Peripheral blood smear — 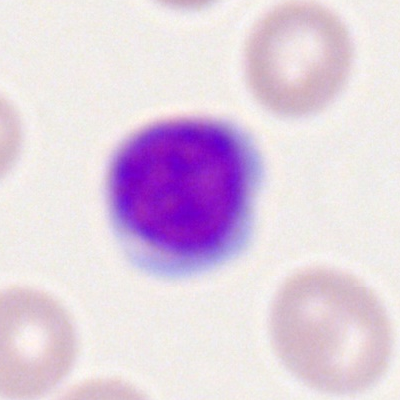 Showing a lymphocyte.